Bone marrow aspirate smear; 250×250 px; field centered on one cell:
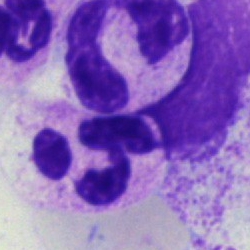Q: What cell is this?
A: Polymorphonuclear neutrophil.